Bone marrow smear:
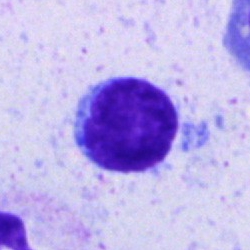

The morphological class is lymphocyte.